Bone marrow aspirate smear; May-Grünwald-Giemsa/Pappenheim stain
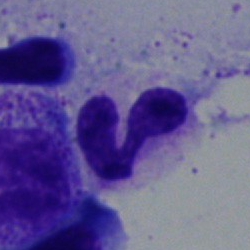 Q: What is shown here?
A: Neutrophil (segmented).